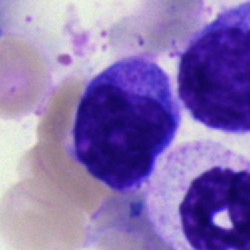 Q: Identify the cell.
A: This is a lymphocyte.